Bone marrow aspirate smear; May-Grünwald-Giemsa/Pappenheim stain; 40× objective, oil immersion:
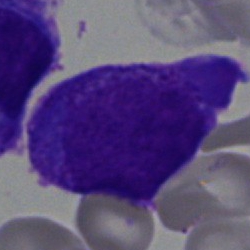
Showing a blast cell.